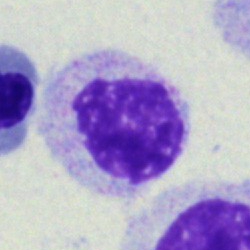 Specimen: bone marrow smear.
Classification: myelocyte.